Bone marrow smear · 250×250 px:
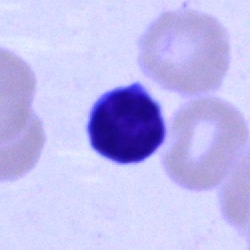 {"cell_type": "lymphocyte", "lineage": "lymphoid"}